Bone marrow smear
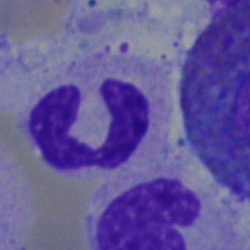
A polymorphonuclear neutrophil.